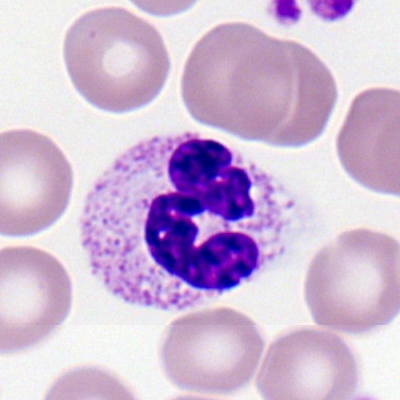Cell: segmented neutrophil.